Bone marrow smear. Single-cell crop. 40× objective, oil immersion.
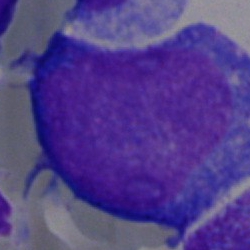
Cell type = blast.